Bone marrow smear. Cropped around one cell — 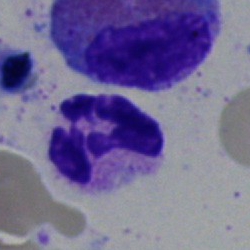

Showing a segmented neutrophil.